Image size 250×250; bone marrow smear — 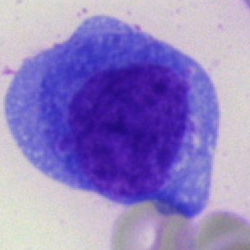Cell at the center identified as a blast.